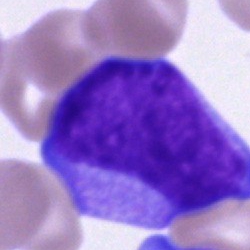{"cell_type": "blast"}